Bone marrow aspirate smear · Pappenheim-stained.
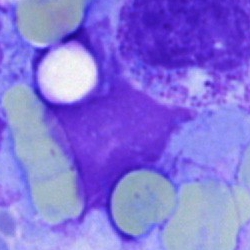 Specimen: bone marrow smear.
Morphological class: artifact.